Bone marrow aspirate smear · 250×250 px:
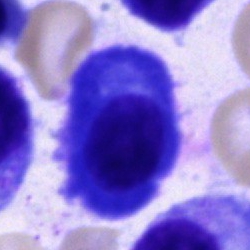

Q: What is shown here?
A: It is a plasmacyte.